May-Grünwald-Giemsa stain. Bone marrow smear:
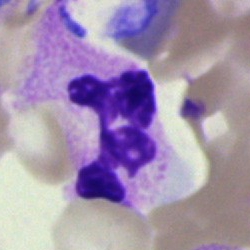

The classification is neutrophil (segmented).